Bone marrow aspirate smear. Pappenheim-stained: 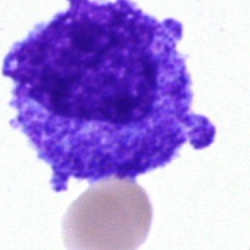 Showing a progranulocyte.